Bone marrow aspirate smear; cropped around one cell:
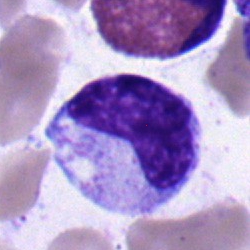
Cell: monocyte.